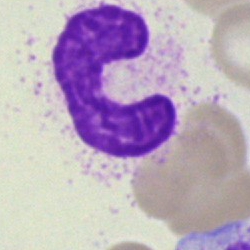 Band-form neutrophil.